Bone marrow aspirate smear. Single-cell crop. Image size 250×250:
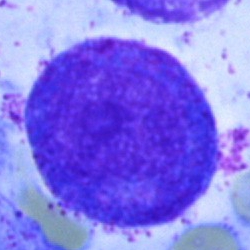 Specimen: bone marrow smear.
Classification: progranulocyte.
Lineage: myeloid.